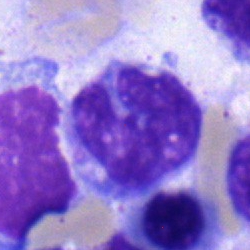Specimen: bone marrow aspirate smear.
Cell type: monocyte.